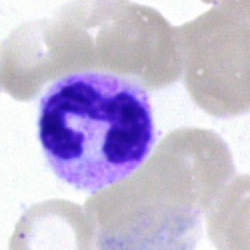

The cell is polymorphonuclear neutrophil.